MGG-stained. Bone marrow smear. Brightfield microscopy, 40× oil immersion
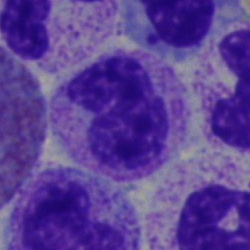 Cell at the center identified as a metamyelocyte.